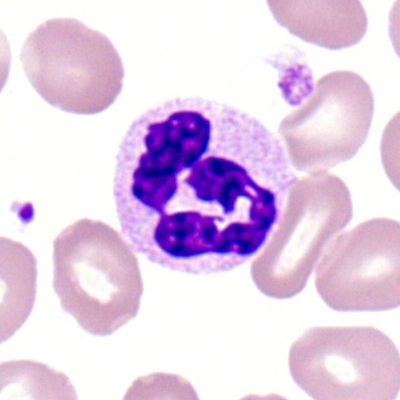

Q: What cell is this?
A: Segmented neutrophil.